Bone marrow smear:
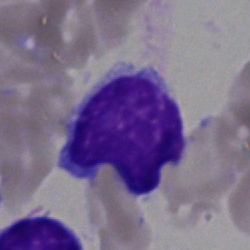
A lymphocyte.